Bone marrow aspirate smear.
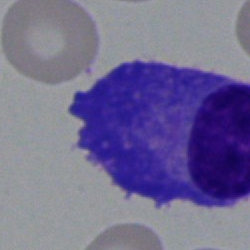
Plasma cell.